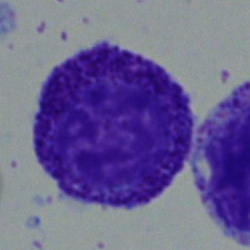

The cell shown is a promyelocyte.